Bone marrow smear:
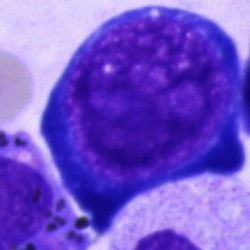

Specimen: bone marrow smear.
Cell: pronormoblast.
Lineage: erythroid.